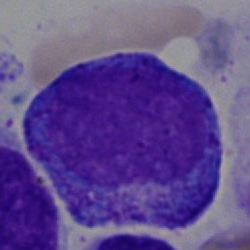 A progranulocyte.